Brightfield microscopy, 40× oil immersion; bone marrow smear.
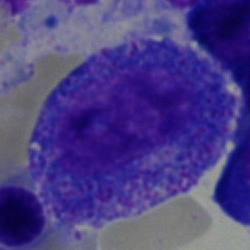A progranulocyte.